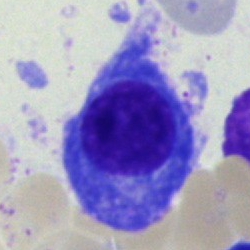 Morphology consistent with a plasmacyte.